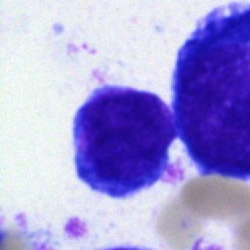 Q: Which cell type is shown here?
A: A lymphocyte.